Bone marrow smear:
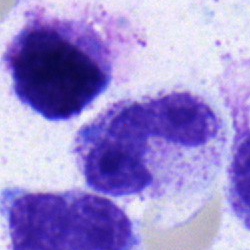This is a stab cell.